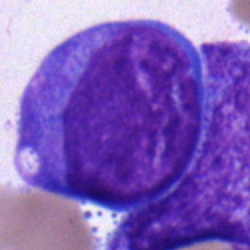Blast.